Brightfield microscopy, 40× oil immersion; bone marrow smear
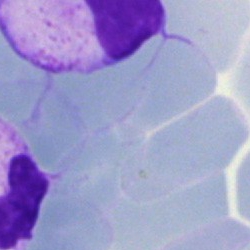 {"cell_type": "artefact"}